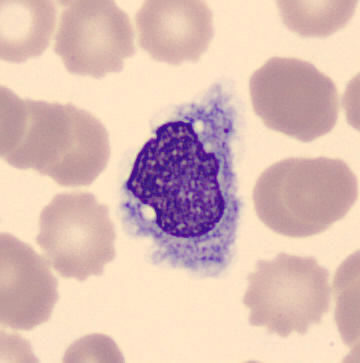

Peripheral blood smear. A monocyte.